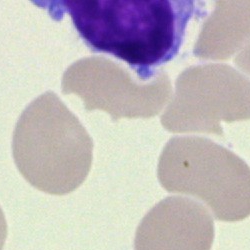

Specimen: bone marrow aspirate smear.
Classification: unidentifiable cell.